Bone marrow smear · May-Grünwald-Giemsa/Pappenheim stain: 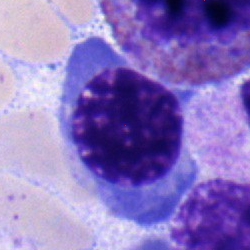 Showing a nucleated red cell.